Bone marrow smear — 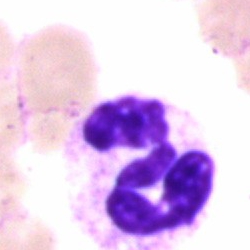Specimen: bone marrow smear.
Cell: polymorphonuclear neutrophil.
Lineage: myeloid.